Brightfield microscopy, 40× oil immersion; image size 250×250; bone marrow smear: 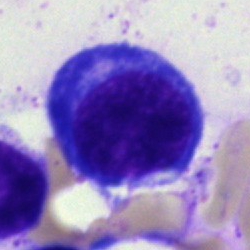

Q: What cell is this?
A: Normoblast.